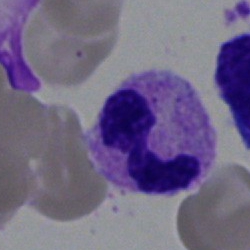

Specimen: bone marrow smear.
Cell: segmented neutrophil.